Bone marrow smear · Pappenheim-stained.
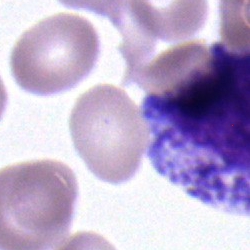
Morphology consistent with a myelocyte.